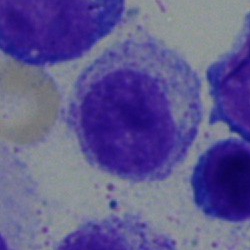
Classification = myelocyte.